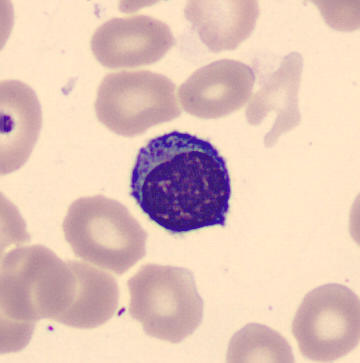 The cell is lymphocyte.